Cropped around one cell. Bone marrow aspirate smear.
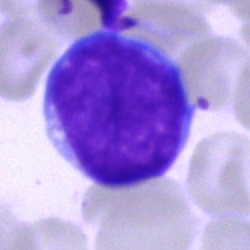
Classification = blast.